Bone marrow aspirate smear — 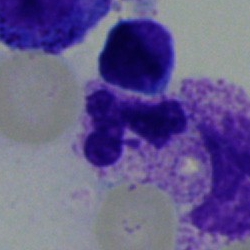

Cell type — polymorphonuclear neutrophil.